Single-cell crop; bone marrow smear: 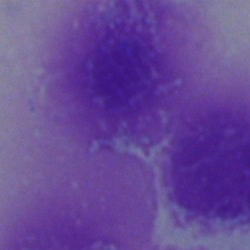
Q: What is shown here?
A: An artifact.